MGG-stained. Bone marrow aspirate smear. Single-cell crop
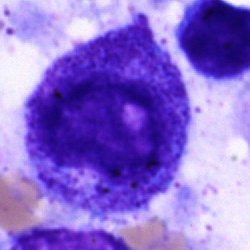
Specimen: bone marrow aspirate smear.
Cell: progranulocyte.
Lineage: myeloid.